40× oil immersion. Bone marrow aspirate smear
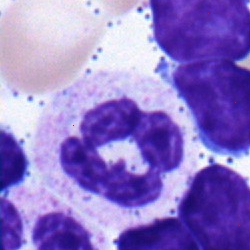
Specimen: bone marrow aspirate smear.
Cell: segmented neutrophil.